Bone marrow aspirate smear — 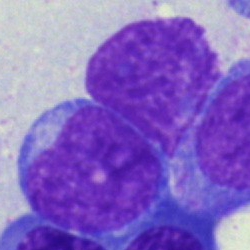
Specimen: bone marrow aspirate smear.
Cell type: blast.